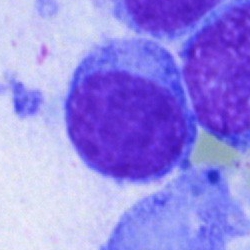
Specimen: bone marrow aspirate smear.
Morphological class: hairy cell.